MGG-stained. Bone marrow smear. 250×250.
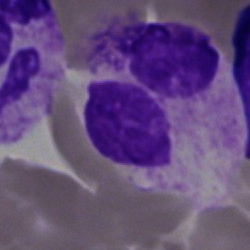

Artefact.